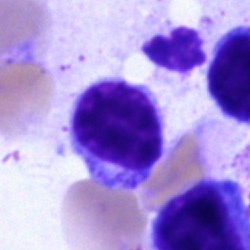Cell = lymphocyte.